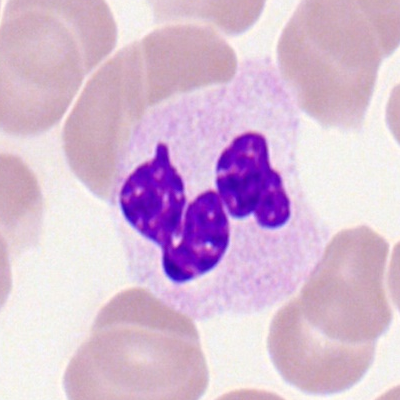Morphological class — polymorphonuclear neutrophil.